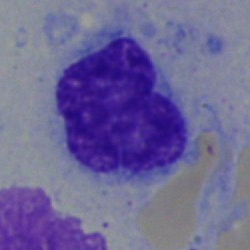 Morphology — hairy cell.